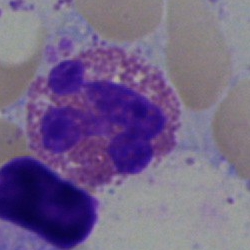 Specimen: bone marrow smear.
Morphological class: eosinophilic granulocyte.
Lineage: myeloid.